Peripheral blood film · 100× objective, oil immersion · 400 by 400 pixels — 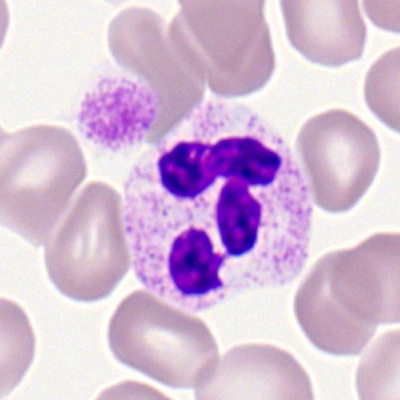
Cell = polymorphonuclear neutrophil.